Bone marrow aspirate smear — 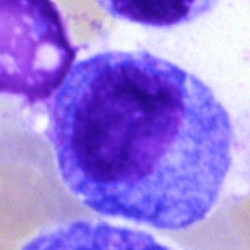
A promyelocyte.